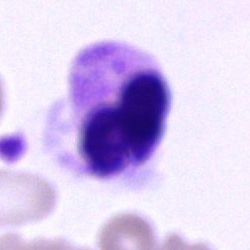
Bone marrow smear showing a segmented neutrophil.